Bone marrow smear: 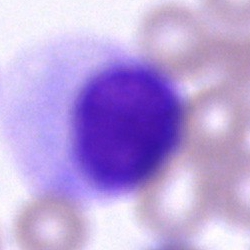

This is an unidentifiable cell.